Bone marrow smear.
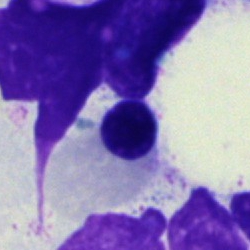
A normoblast.